100× oil immersion, 14.14 px/µm; peripheral blood film; 400×400.
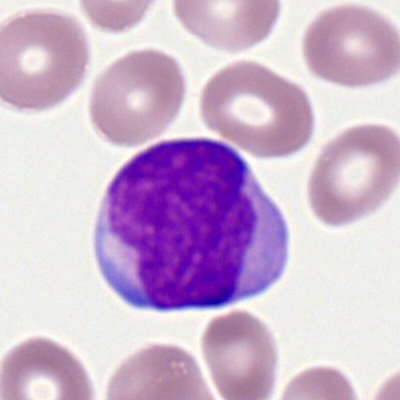
{"cell_type": "myeloid blast", "lineage": "myeloid"}